250 by 250 pixels. May-Grünwald-Giemsa/Pappenheim stain. Bone marrow smear:
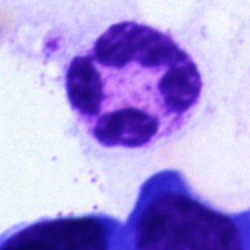
Specimen: bone marrow aspirate smear.
Cell: segmented neutrophil.